Peripheral blood smear; cropped around one cell; MGG-stained:
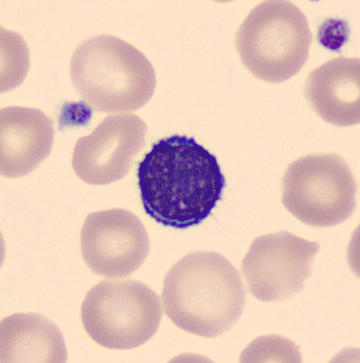

The classification is lymphocyte.